Bone marrow smear — 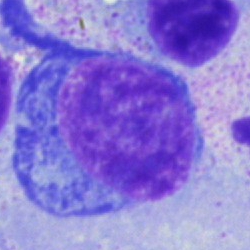 Impression — pronormoblast.